Bone marrow smear.
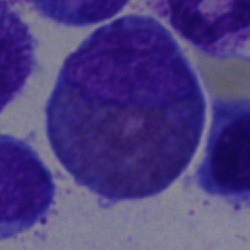

The cell is eosinophilic granulocyte.